Bone marrow aspirate smear. 250 by 250 pixels. 40× objective, oil immersion — 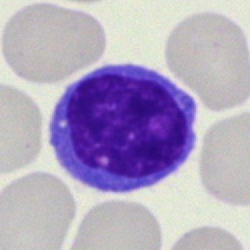

Cell at the center identified as a lymphocyte.